Bone marrow smear — 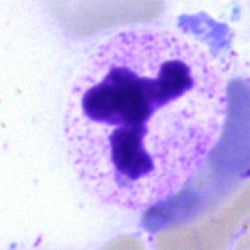
This is a neutrophil (segmented).